Bone marrow smear. Brightfield microscopy, 40× oil immersion.
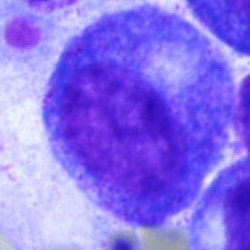
Q: What is the morphological classification of this cell?
A: This is a promyelocyte.